Bone marrow smear:
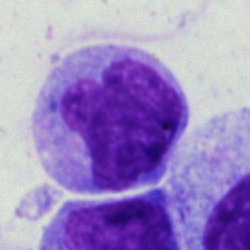Q: What is shown here?
A: A monocyte.